Bone marrow smear:
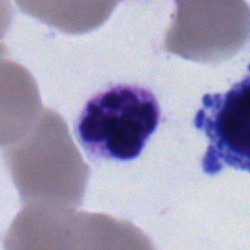
A polymorphonuclear neutrophil.